Bone marrow aspirate smear; image size 250×250: 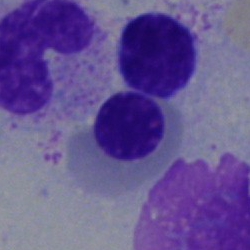 {"cell_type": "nucleated red blood cell", "lineage": "erythroid"}